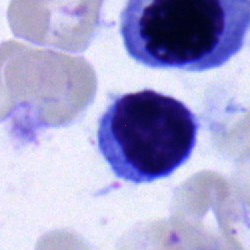 A lymphocyte on a bone marrow smear.